Bone marrow smear — 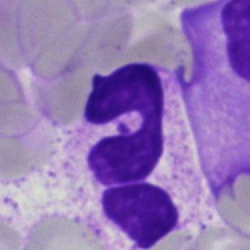 Impression — artefact.